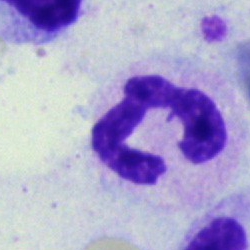

This is a polymorphonuclear neutrophil.